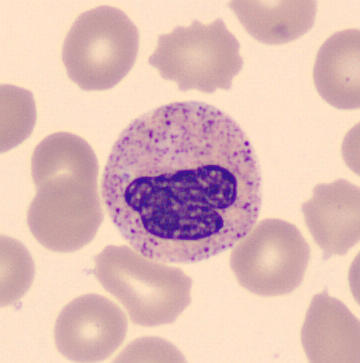Preparation: Peripheral blood smear.

Q: What is shown here?
A: It is a stab cell.